Bone marrow aspirate smear
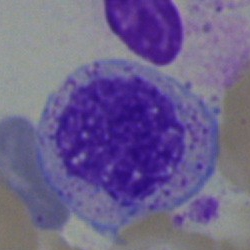

Q: Which cell type is shown here?
A: This is a myelocyte.